Cell of interest centered in the field. Bone marrow aspirate smear. Brightfield microscopy, 40× oil immersion.
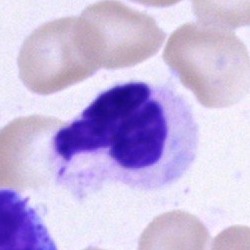A polymorphonuclear neutrophil.